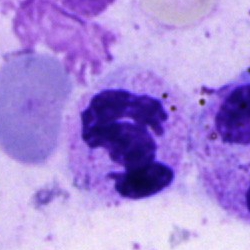

Q: What is shown here?
A: It is a polymorphonuclear neutrophil.